Bone marrow aspirate smear; 250×250 px.
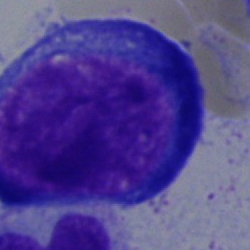Morphological class = proerythroblast.